Peripheral blood smear · Romanowsky-type stain.
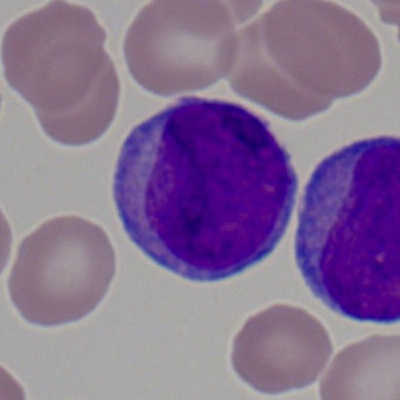Myeloblast.